Bone marrow smear; MGG-stained; 40× objective, oil immersion
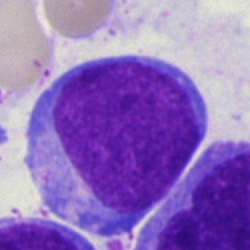
Blast cell.